40× oil immersion · bone marrow smear — 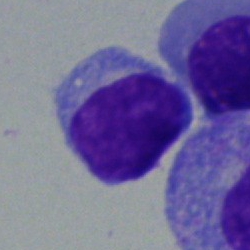The morphological class is lymphocyte.